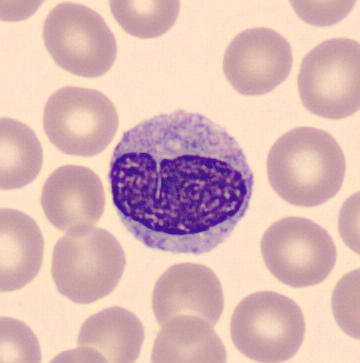 Image size 360×363. Peripheral blood film.
{"cell_type": "monocyte", "lineage": "myeloid"}